Bone marrow smear
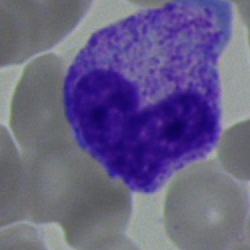 Specimen: bone marrow aspirate smear.
Cell type: neutrophil (band).